Bone marrow smear: 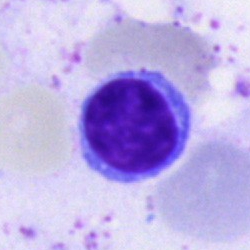 Q: What is shown here?
A: This is a lymphocyte.